Bone marrow smear; Pappenheim-stained; brightfield, 40× oil-immersion objective.
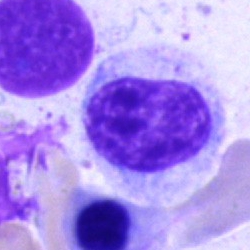

A myelocyte.